Brightfield, 40× oil-immersion objective. Bone marrow smear: 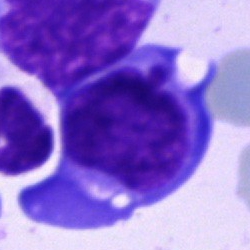

Specimen: bone marrow aspirate smear.
Cell type: blast.